Peripheral blood smear. 400 by 400 pixels: 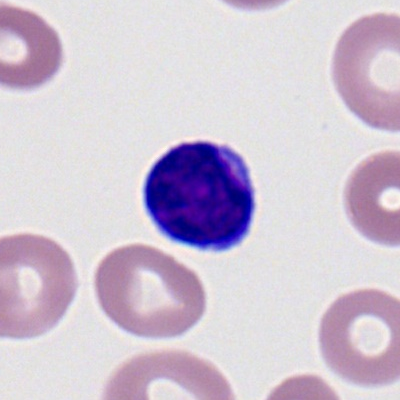
Showing a lymphocyte.